Bone marrow aspirate smear
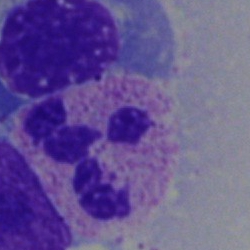 Neutrophil (segmented).